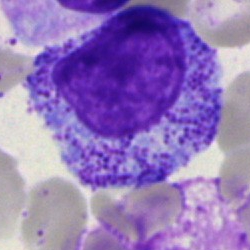Cell type: myelocyte.